Cell of interest centered in the field · bone marrow smear · 250 by 250 pixels:
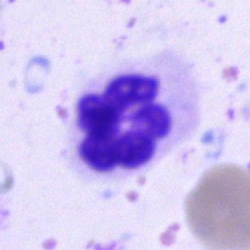

Specimen: bone marrow aspirate smear.
Cell: neutrophil (segmented).